Bone marrow aspirate smear; cell of interest centered in the field — 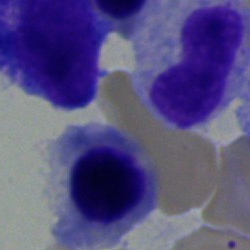

Nucleated red blood cell.